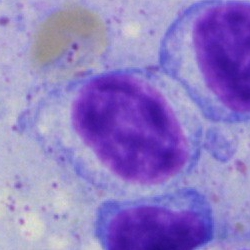
Morphology consistent with a lymphocyte.